Bone marrow smear; May-Grünwald-Giemsa/Pappenheim stain; 40× objective, oil immersion:
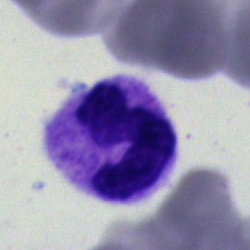Showing a segmented neutrophil.